Bone marrow smear: 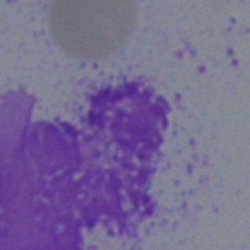

Morphological class — artifact.